Bone marrow smear; 250 by 250 pixels: 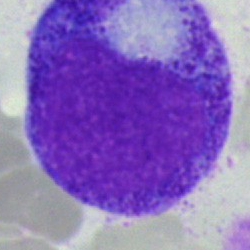This is a progranulocyte.